Bone marrow smear:
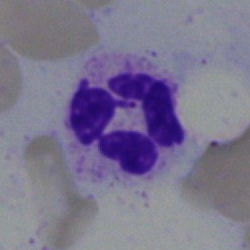

Morphology consistent with a segmented neutrophil.